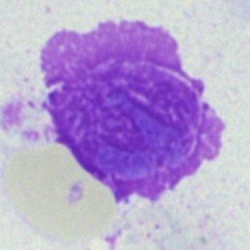

Q: What is shown here?
A: It is an artifact.